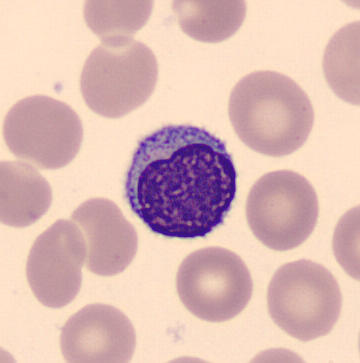

A lymphocyte on a peripheral blood smear.